Bone marrow aspirate smear:
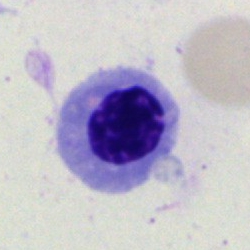Q: What is shown here?
A: Nucleated red cell.